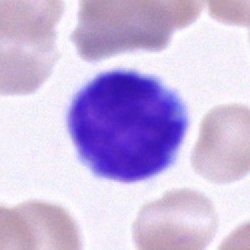
Impression → lymphocyte.